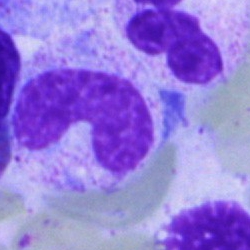Q: What type of cell is this?
A: It is a band-form neutrophil.